Bone marrow smear.
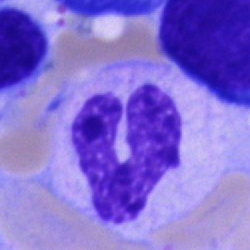 Morphological class = band-form neutrophil.